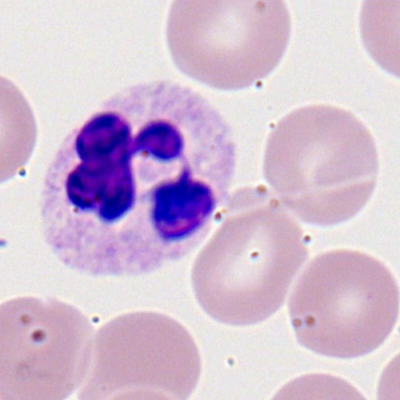

Cell type — polymorphonuclear neutrophil.